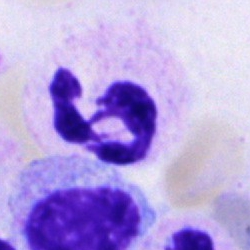

{"cell_type": "polymorphonuclear neutrophil", "lineage": "myeloid"}